May-Grünwald-Giemsa/Pappenheim stain · bone marrow aspirate smear · field centered on one cell — 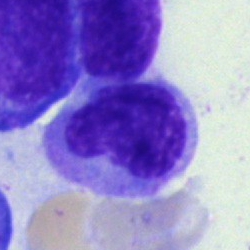

Cell type: monocyte.